Bone marrow smear
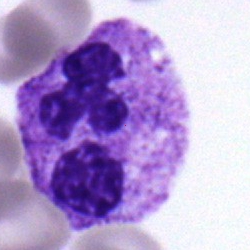

Classification — segmented neutrophil.